Bone marrow aspirate smear
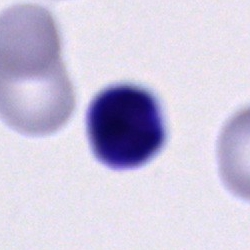
This is an unidentifiable cell.